Pappenheim-stained; bone marrow aspirate smear: 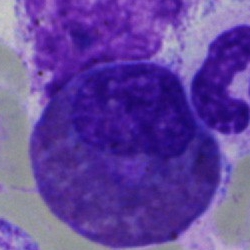
Cell type: eosinophilic granulocyte.